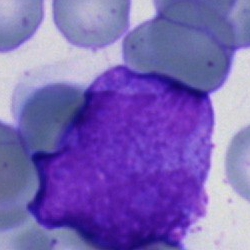

This is a blast.